Peripheral blood smear; Romanowsky-type stain: 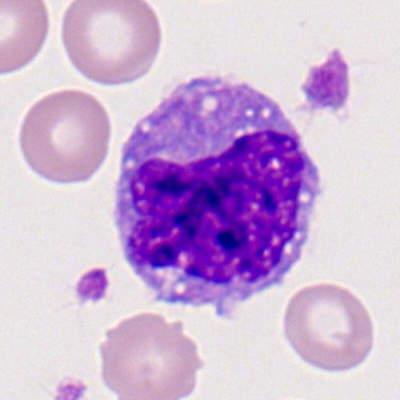 A monocyte.